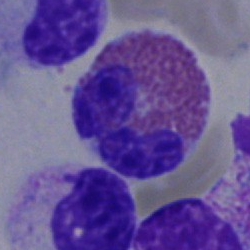 Morphology consistent with an eosinophilic granulocyte.